Bone marrow smear; 250×250; Pappenheim-stained.
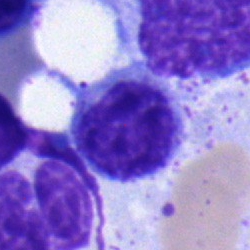Cell at the center identified as a lymphocyte.